250×250 · bone marrow aspirate smear · MGG-stained:
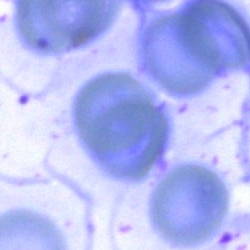

Cell type — artefact.